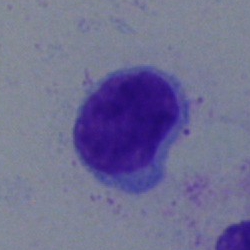
Morphology consistent with a lymphocyte.